Peripheral blood smear.
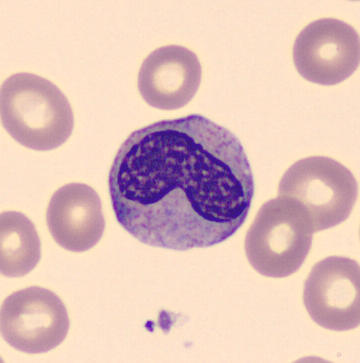Showing a metamyelocyte.